Single-cell crop · bone marrow aspirate smear
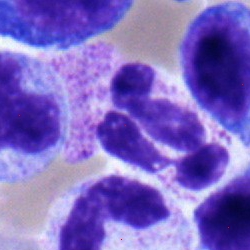This is a segmented neutrophil.